Bone marrow smear
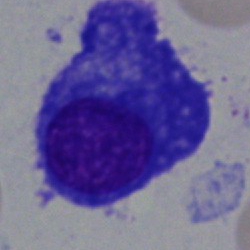 {"cell_type": "plasma cell", "lineage": "lymphoid"}